Bone marrow smear: 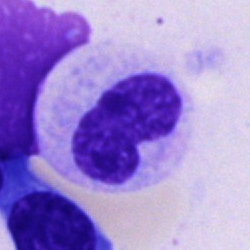

The cell type is metamyelocyte.